Peripheral blood film; automated cell imaging (CellaVision DM96) — 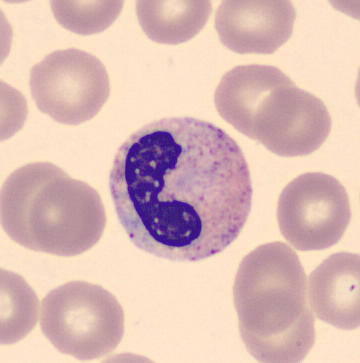Specimen: peripheral blood film.
Morphological class: band neutrophil.